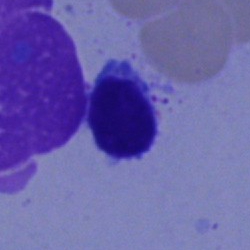
The cell is lymphocyte.